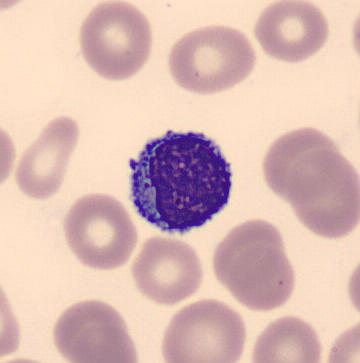The cell type is lymphocyte.
Acquisition: Peripheral blood film.